Bone marrow aspirate smear; 40× objective, oil immersion; single-cell crop:
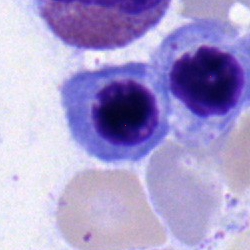{"cell_type": "normoblast", "lineage": "erythroid"}